Bone marrow aspirate smear.
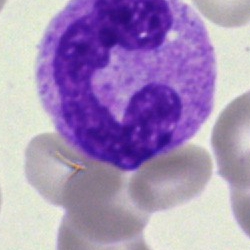
{"cell_type": "neutrophil (segmented)"}